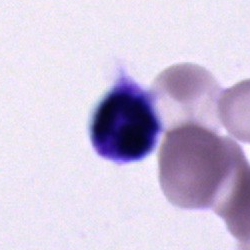
Showing an unidentifiable cell.